CellaVision DM96 digital cell image. Peripheral blood film — 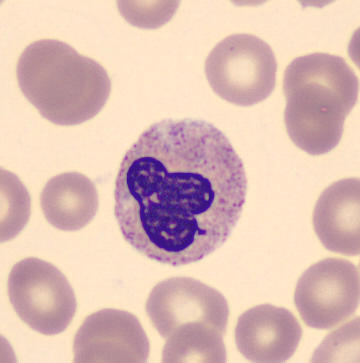

Impression → neutrophil (segmented).